Bone marrow aspirate smear; single-cell crop
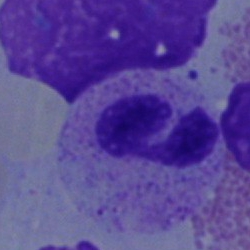 Q: What is the morphological classification of this cell?
A: A neutrophil (segmented).